Bone marrow aspirate smear:
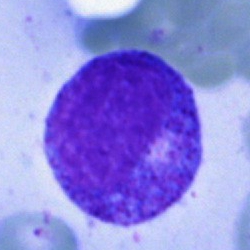

Q: What cell is this?
A: It is a promyelocyte.